250×250. Bone marrow smear
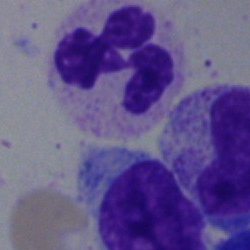 Segmented neutrophil.